Bone marrow aspirate smear — 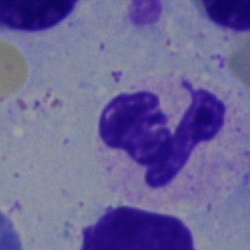Specimen: bone marrow smear.
Cell: neutrophil (segmented).